Single-cell crop. Bone marrow smear
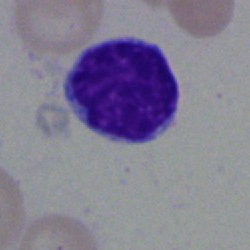
Cell at the center identified as a lymphocyte.